Bone marrow smear · brightfield microscopy, 40× oil immersion — 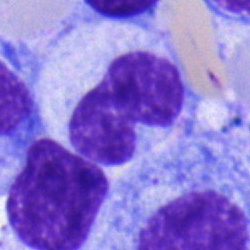Specimen: bone marrow smear.
Cell: band neutrophil.
Lineage: myeloid.